Bone marrow smear.
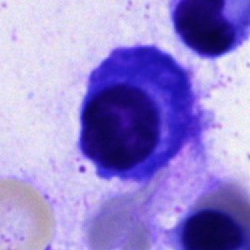

Impression → plasma cell.